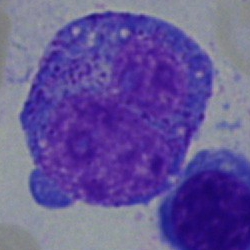Impression — progranulocyte.